Bone marrow smear
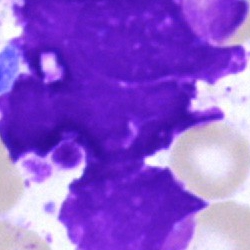 Cell at the center identified as an artefact.